400×400 px; peripheral blood smear: 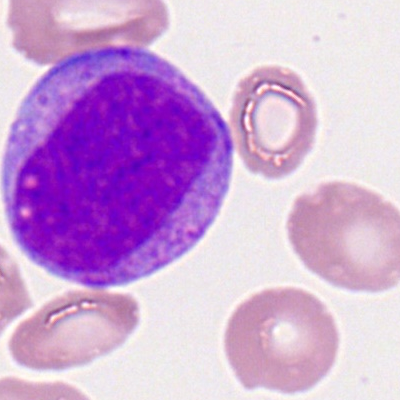 Cell: myeloblast.